Bone marrow aspirate smear; 40× oil immersion: 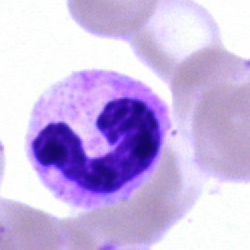
Cell at the center identified as a segmented neutrophil.